Bone marrow aspirate smear
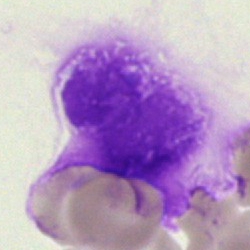

Morphology — artefact.